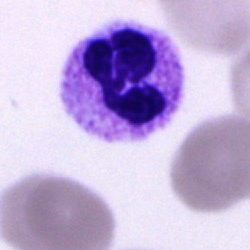 Q: What is shown here?
A: Polymorphonuclear neutrophil.